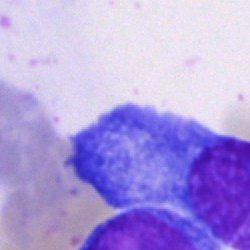 Morphology → plasmacyte.